250×250 px; bone marrow aspirate smear: 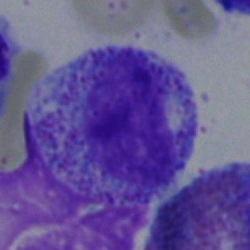 Cell at the center identified as a myelocyte.